250×250 px. Bone marrow aspirate smear. May-Grünwald-Giemsa stain:
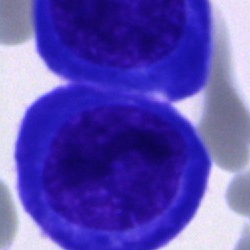

Plasmacyte.